Cell of interest centered in the field · bone marrow smear.
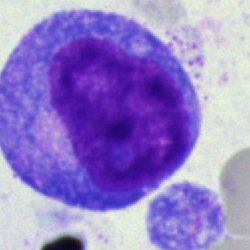
A blast cell.